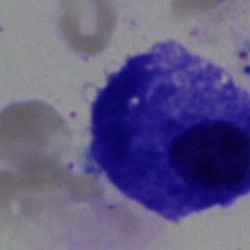Q: What cell is this?
A: This is a plasmacyte.